Pappenheim-stained. Bone marrow aspirate smear:
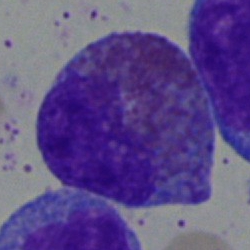

Classification = eosinophil.